Bone marrow smear
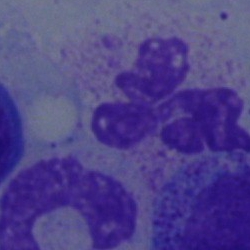 The cell shown is a segmented neutrophil.